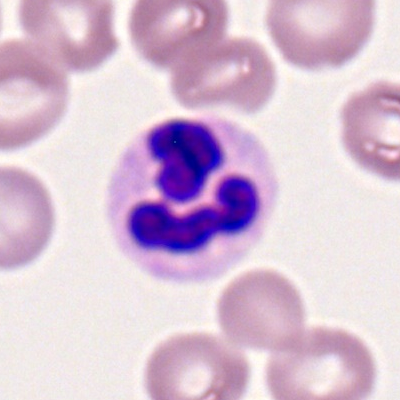
Impression — polymorphonuclear neutrophil.